250 by 250 pixels · bone marrow smear — 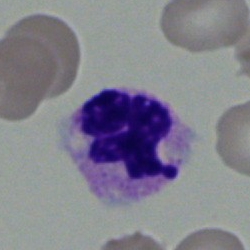

Q: What type of cell is this?
A: Neutrophil (segmented).